250×250 px. Bone marrow aspirate smear
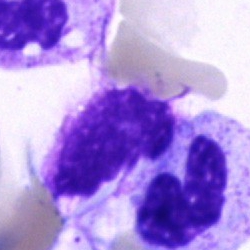
Q: What cell is this?
A: A segmented neutrophil.